Bone marrow aspirate smear:
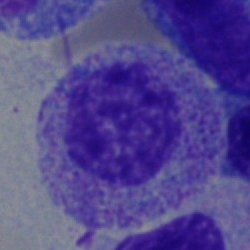

The cell shown is a myelocyte.